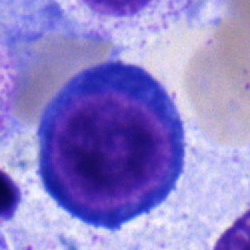 The cell shown is a pronormoblast.